Bone marrow smear · cell of interest centered in the field · 40× oil immersion:
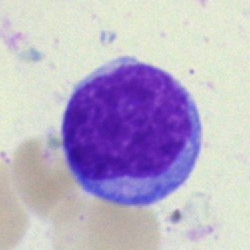Cell at the center identified as a blast.